Pappenheim-stained. Bone marrow smear.
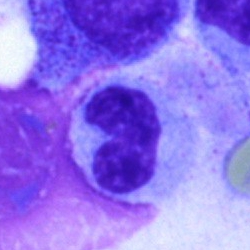Classification — stab cell.